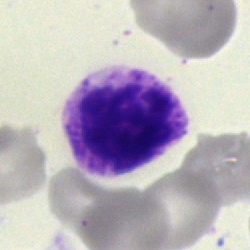Q: What is the morphological classification of this cell?
A: Basophil.